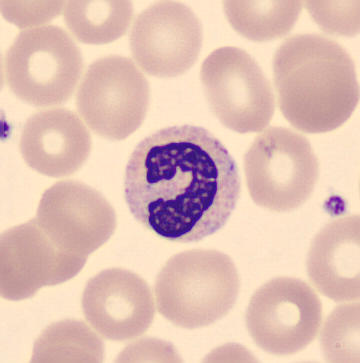

Specimen: peripheral blood smear.
Cell: segmented neutrophil.

360×363 px.